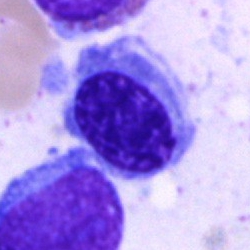

Normoblast.